Bone marrow smear. Brightfield microscopy, 40× oil immersion
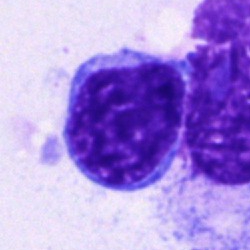Q: Which cell type is shown here?
A: Blast cell.